Cropped around one cell; bone marrow aspirate smear; May-Grünwald-Giemsa/Pappenheim stain: 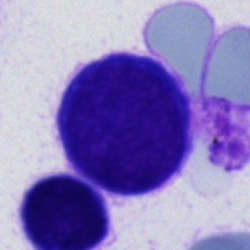
The cell type is unidentifiable cell.